Bone marrow smear: 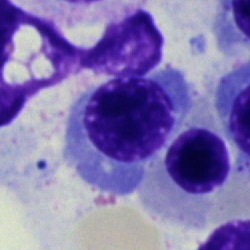
Q: Identify the cell.
A: Nucleated red cell.